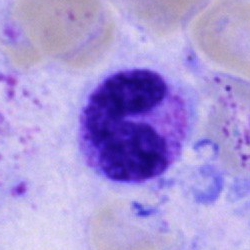Specimen: bone marrow aspirate smear.
Morphological class: band-form neutrophil.
Lineage: myeloid.